Bone marrow smear.
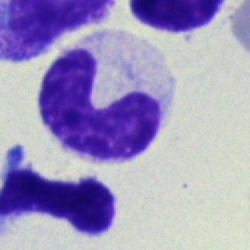 Specimen: bone marrow aspirate smear.
Morphological class: band-form neutrophil.
Lineage: myeloid.